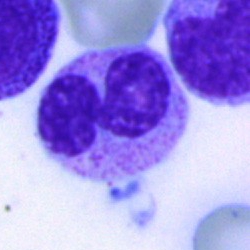

Impression — segmented neutrophil.